Bone marrow aspirate smear: 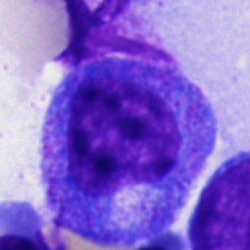

The cell shown is a promyelocyte.